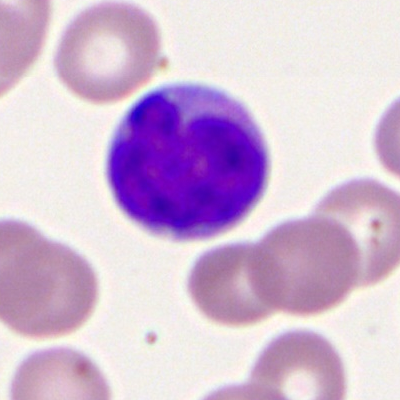 A lymphocyte.